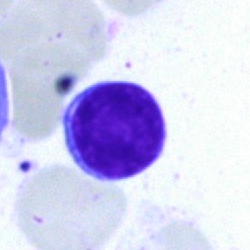 A lymphocyte on a bone marrow smear.